Single-cell crop; peripheral blood film: 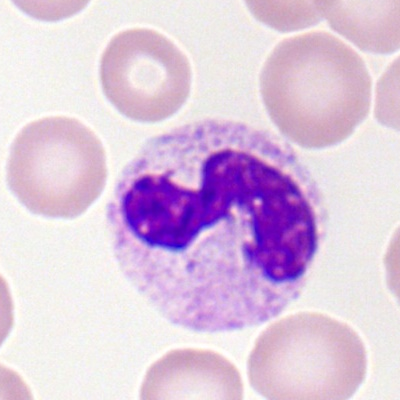
Cell — segmented neutrophil.